Bone marrow aspirate smear:
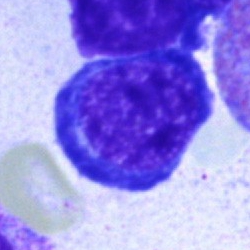Q: What type of cell is this?
A: This is a normoblast.